Bone marrow aspirate smear:
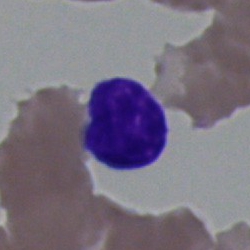 Morphology consistent with a lymphocyte.